Peripheral blood smear
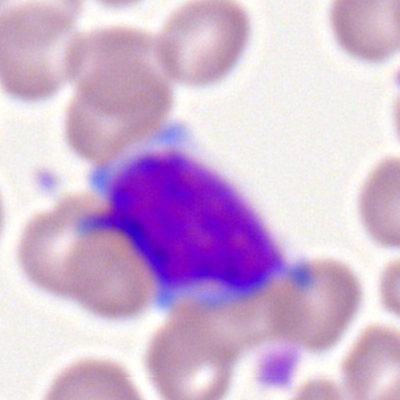Showing a lymphocyte.